Bone marrow aspirate smear: 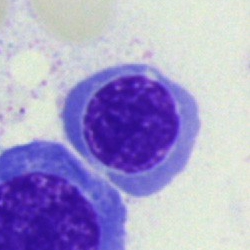 Cell type — erythroblast.